Bone marrow smear; 250×250 — 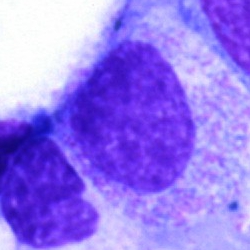Specimen: bone marrow aspirate smear.
Morphological class: promyelocyte.